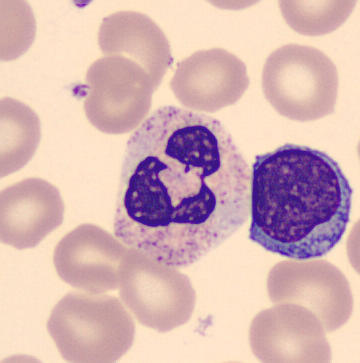Peripheral blood smear. Image size 360×363.

{"cell_type": "neutrophil (segmented)", "lineage": "myeloid"}